Cell of interest centered in the field; bone marrow aspirate smear; 250 by 250 pixels.
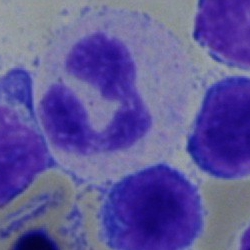Cell = polymorphonuclear neutrophil.